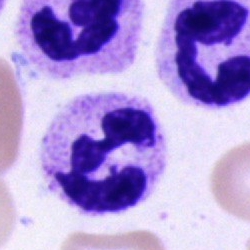
Morphology — neutrophil (segmented).